Bone marrow aspirate smear. Image size 250×250:
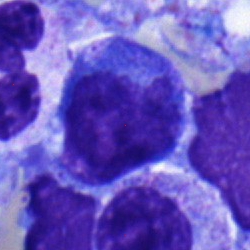
Progranulocyte.